Bone marrow aspirate smear: 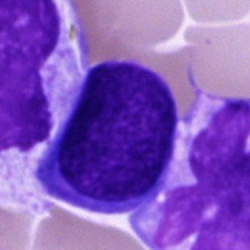
Cell type = unidentifiable cell.